Cropped around one cell; bone marrow aspirate smear — 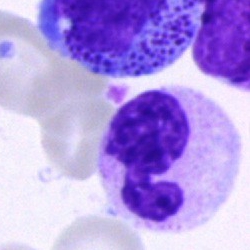

Morphology consistent with a segmented neutrophil.